Bone marrow aspirate smear
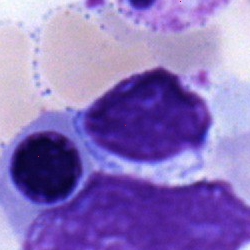
Showing a lymphocyte.